May-Grünwald-Giemsa/Pappenheim stain. Bone marrow aspirate smear. Cell of interest centered in the field
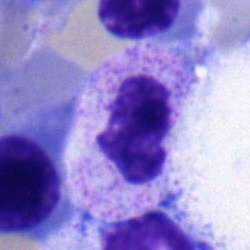
{"cell_type": "polymorphonuclear neutrophil"}